Bone marrow aspirate smear.
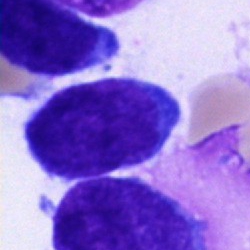 Cell at the center identified as a blast.